Bone marrow aspirate smear: 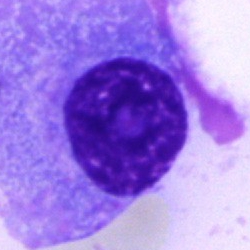
Q: What cell is this?
A: This is a plasma cell.